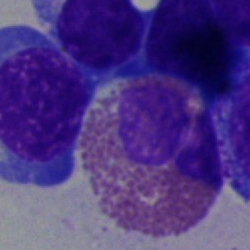
Showing an eosinophil.